Bone marrow aspirate smear; cell of interest centered in the field: 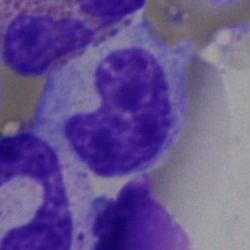

Showing a band-form neutrophil.